Bone marrow aspirate smear · 250×250.
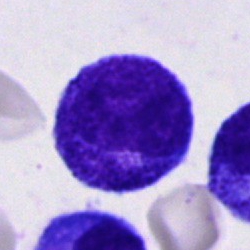Morphology — promyelocyte.